Bone marrow smear.
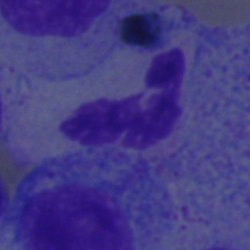

{"cell_type": "segmented neutrophil"}